Brightfield, 40× oil-immersion objective · May-Grünwald-Giemsa/Pappenheim stain · bone marrow smear
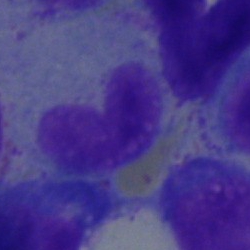
Classification: neutrophil (band).